Bone marrow aspirate smear · MGG-stained
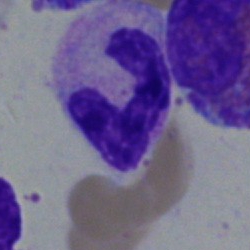

Morphological class — neutrophil (band).